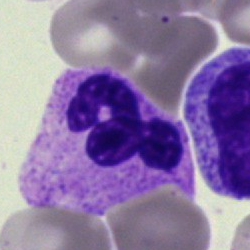 Specimen: bone marrow smear.
Cell type: segmented neutrophil.
Lineage: myeloid.